MGG-stained · bone marrow aspirate smear · 250×250 — 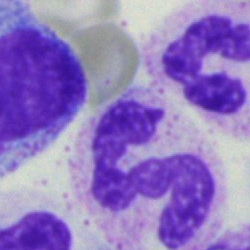

Morphology → segmented neutrophil.